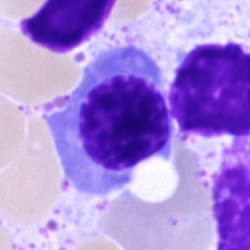 {"cell_type": "normoblast"}